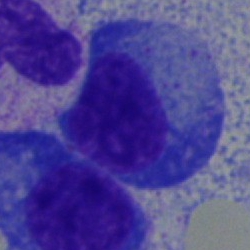 Q: Which cell type is shown here?
A: It is a plasma cell.